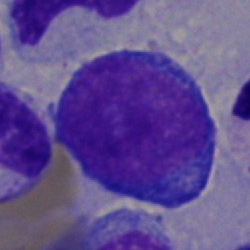
Lymphocyte.